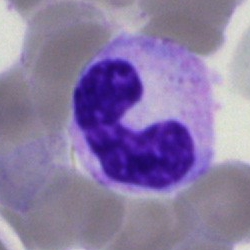

Q: What is shown here?
A: It is a neutrophil (band).